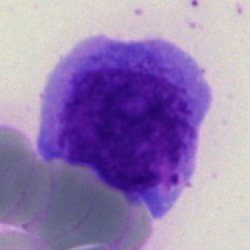
Morphology → blast.